Single-cell crop. Pappenheim-stained. Bone marrow aspirate smear
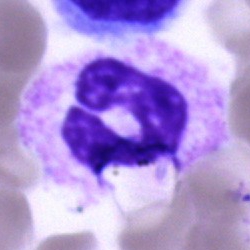Polymorphonuclear neutrophil.